Bone marrow aspirate smear. Pappenheim-stained. Single-cell crop.
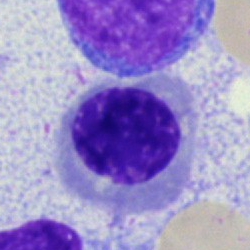
Normoblast.